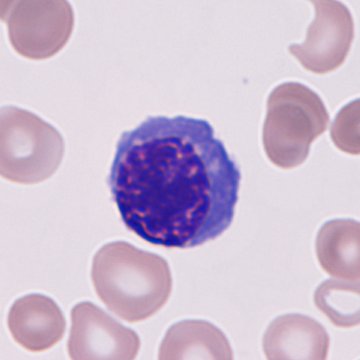 Peripheral blood film. 360×360 px.
Identified as a normoblast.